Bone marrow smear. Field centered on one cell. May-Grünwald-Giemsa/Pappenheim stain — 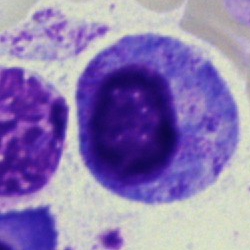

Q: What is the morphological classification of this cell?
A: A myelocyte.